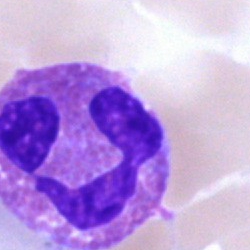This is an eosinophil.